Bone marrow aspirate smear: 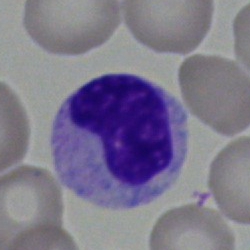
Cell = metamyelocyte.